Cropped around one cell; MGG-stained; bone marrow aspirate smear: 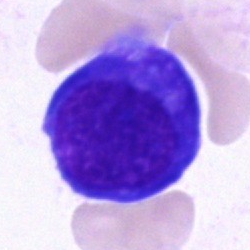 Morphology consistent with a nucleated red blood cell.